Bone marrow smear: 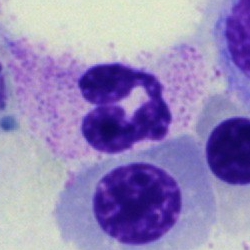

Morphology consistent with a segmented neutrophil.